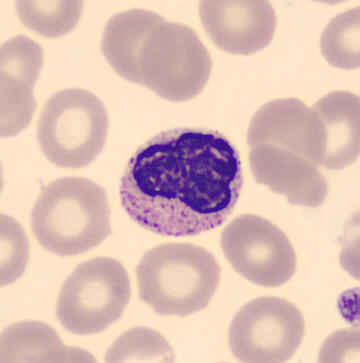
Metamyelocyte.